Romanowsky-type stain · 400 by 400 pixels · peripheral blood smear:
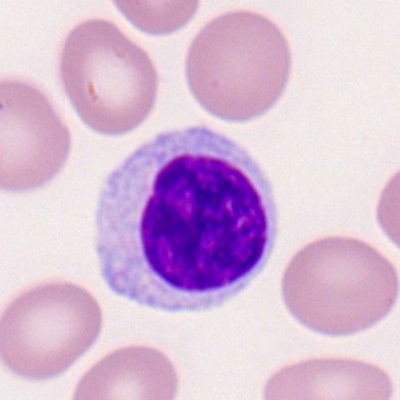

Q: What type of cell is this?
A: Typical lymphocyte.